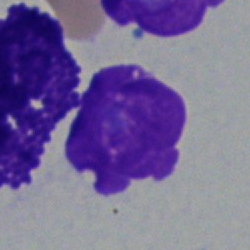
Morphological class = artefact.